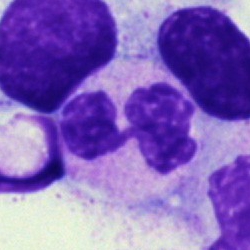

Single-cell crop from a bone marrow smear: segmented neutrophil.